Cell of interest centered in the field · bone marrow smear — 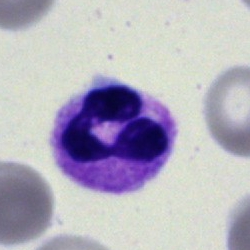 Specimen: bone marrow aspirate smear.
Morphological class: segmented neutrophil.